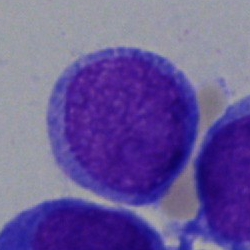
Cell — blast cell.